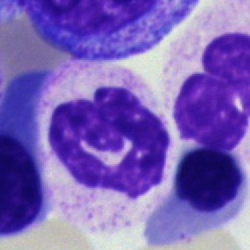 Morphology — neutrophil (segmented).